Cell of interest centered in the field; bone marrow aspirate smear; image size 250×250.
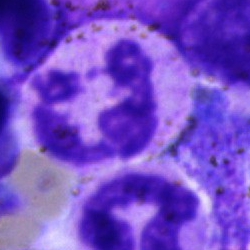
Cell at the center identified as a neutrophil (segmented).